Bone marrow aspirate smear: 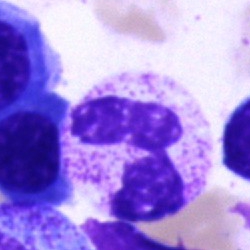A polymorphonuclear neutrophil.